Bone marrow smear · field centered on one cell:
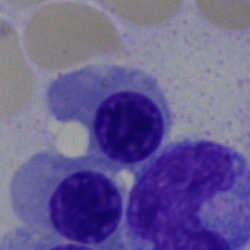
Specimen: bone marrow aspirate smear.
Classification: nucleated red blood cell.
Lineage: erythroid.